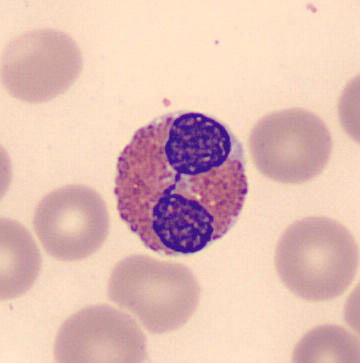

Specimen: peripheral blood smear.
Classification: eosinophil.